Bone marrow smear — 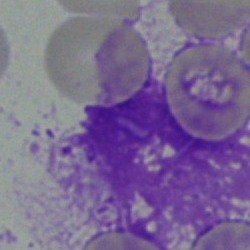
Q: What is shown here?
A: An artifact.